Bone marrow aspirate smear · 250 by 250 pixels.
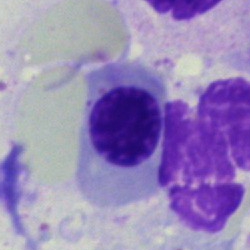
Q: What is the morphological classification of this cell?
A: It is a normoblast.